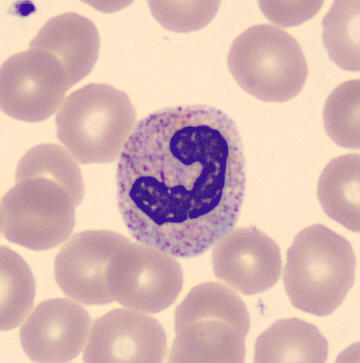
Q: What is the morphological classification of this cell?
A: Polymorphonuclear neutrophil.